May-Grünwald-Giemsa stain; bone marrow smear; field centered on one cell — 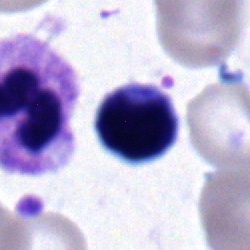A lymphocyte.